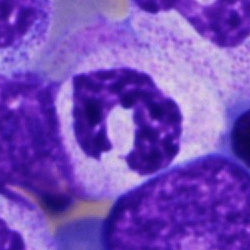
Q: What is the morphological classification of this cell?
A: A neutrophil (segmented).